Bone marrow smear.
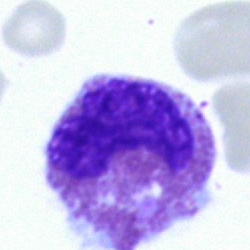
Morphology consistent with an eosinophilic granulocyte.